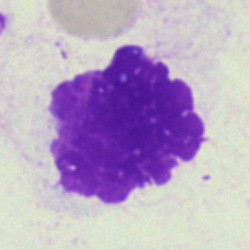 Cell — artifact.